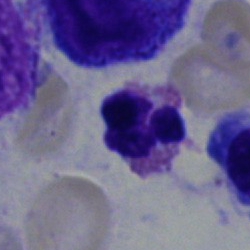 Morphology consistent with an eosinophil.